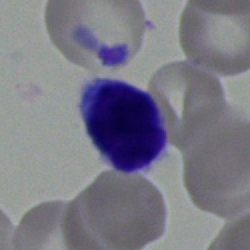

The classification is lymphocyte.